Bone marrow aspirate smear:
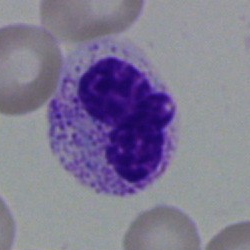
Q: What type of cell is this?
A: It is a segmented neutrophil.